Bone marrow smear: 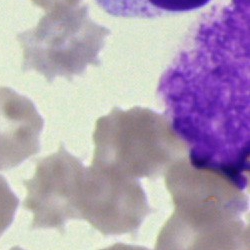

Specimen: bone marrow smear.
Classification: artefact.